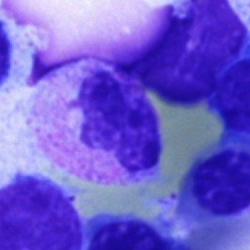
Cell type: neutrophil (segmented).